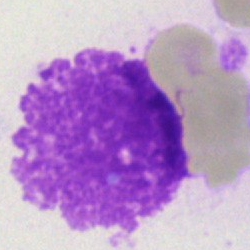
Q: What is shown here?
A: This is an artefact.